Bone marrow aspirate smear · 40× objective, oil immersion
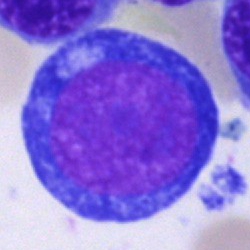
Specimen: bone marrow smear.
Morphological class: proerythroblast.
Lineage: erythroid.